Bone marrow smear.
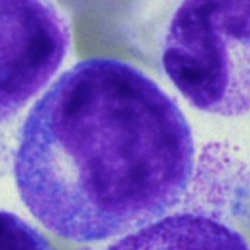

The classification is progranulocyte.